Field centered on one cell; bone marrow smear; image size 250×250: 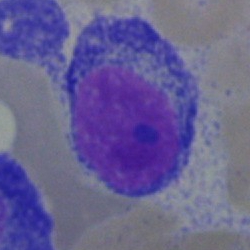 Cell type — plasma cell.